May-Grünwald-Giemsa/Pappenheim stain. Bone marrow aspirate smear
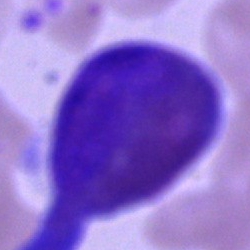
Cell type — eosinophilic granulocyte.